Bone marrow smear — 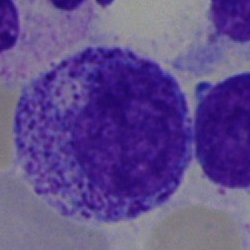
Specimen: bone marrow smear.
Cell type: myelocyte.
Lineage: myeloid.